Brightfield microscopy, 40× oil immersion; bone marrow smear — 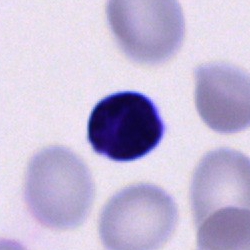An unidentifiable cell.